Bone marrow smear; cell of interest centered in the field; MGG-stained:
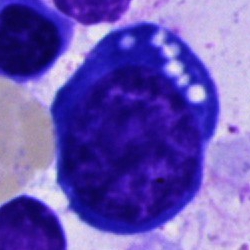
Q: What type of cell is this?
A: It is a pronormoblast.